Cropped around one cell · bone marrow smear · 250×250 px
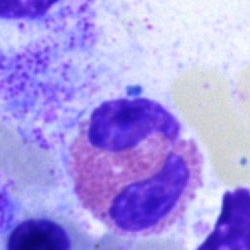

Morphological class — eosinophil.